Bone marrow smear:
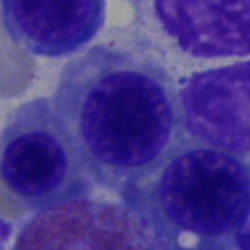
Showing a nucleated red blood cell.